Bone marrow smear · cell of interest centered in the field
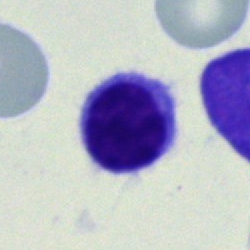 Morphological class = lymphocyte.